Bone marrow smear — 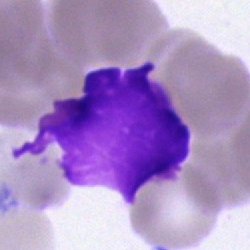Specimen: bone marrow smear.
Morphological class: artifact.